Bone marrow smear. 250×250:
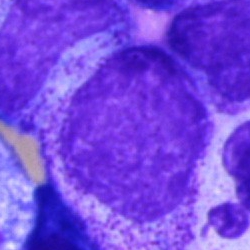
Classification = myelocyte.